Bone marrow aspirate smear — 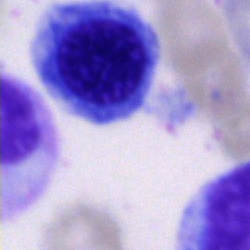 This is a nucleated red cell.